Bone marrow smear — 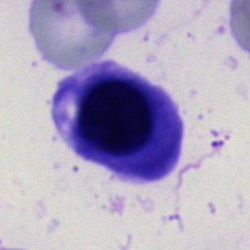Morphological class: erythroblast.